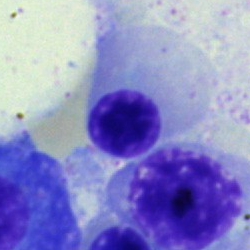

Nucleated red cell.